Bone marrow aspirate smear. Brightfield, 40× oil-immersion objective. Cell of interest centered in the field: 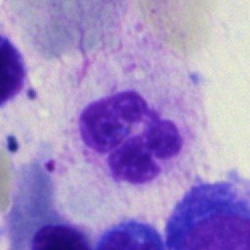The morphological class is neutrophil (segmented).